Bone marrow aspirate smear. Field centered on one cell. 250×250 px — 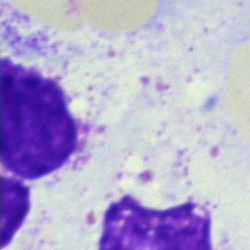

Specimen: bone marrow smear.
Cell: artifact.